Bone marrow aspirate smear; cropped around one cell:
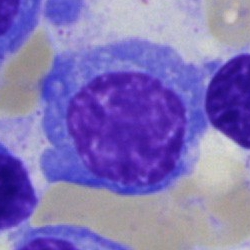
The cell shown is a plasmacyte.